Brightfield, 40× oil-immersion objective · bone marrow smear
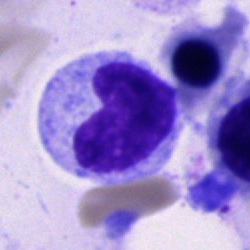

The cell type is metamyelocyte.